Peripheral blood film
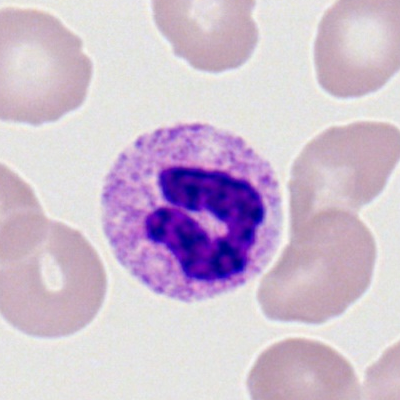

Q: What is the morphological classification of this cell?
A: A neutrophil (segmented).